May-Grünwald-Giemsa stain; bone marrow smear: 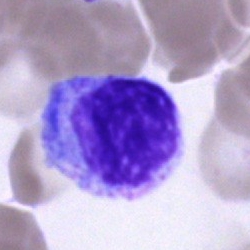The cell type is myelocyte.